Bone marrow smear:
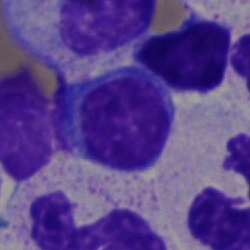 Cell = lymphocyte.